Bone marrow smear. 250 by 250 pixels:
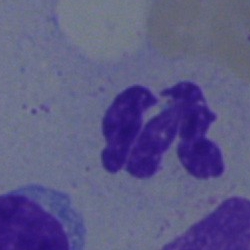Segmented neutrophil.